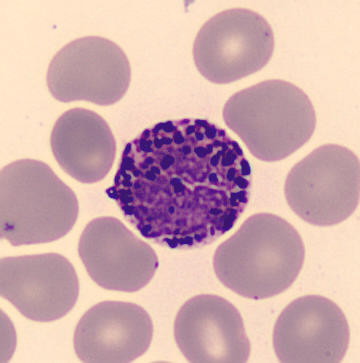

Preparation: MGG-stained; peripheral blood film.

Cell at the center identified as a basophilic granulocyte.